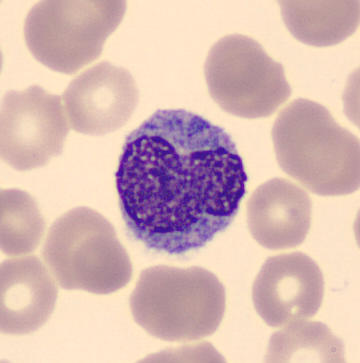 Morphology → monocyte.
Acquisition: Imaged on a CellaVision DM96 analyser. Peripheral blood smear.